Brightfield, 40× oil-immersion objective. Bone marrow smear. Field centered on one cell: 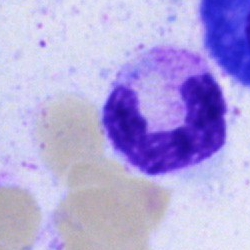Specimen: bone marrow smear.
Cell: stab cell.
Lineage: myeloid.